Bone marrow smear: 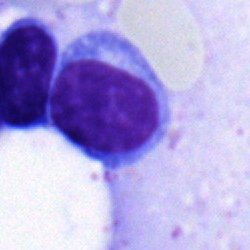
Specimen: bone marrow aspirate smear.
Cell: lymphocyte.
Lineage: lymphoid.